Pappenheim-stained; bone marrow smear: 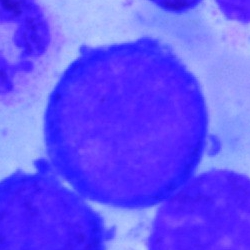
The cell shown is a proerythroblast.